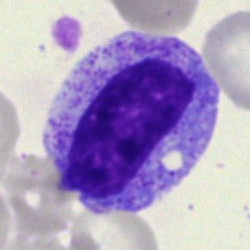

Morphological class = metamyelocyte.